Bone marrow smear — 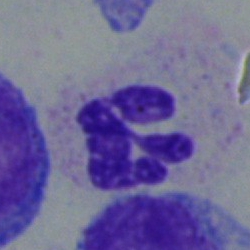 Morphological class: segmented neutrophil.